Bone marrow smear.
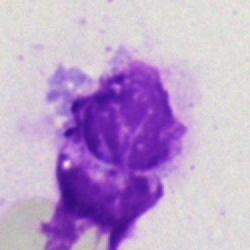The cell shown is an artefact.